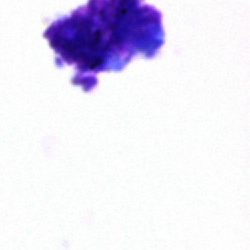
Specimen: bone marrow aspirate smear.
Cell: unidentifiable cell.